Peripheral blood smear:
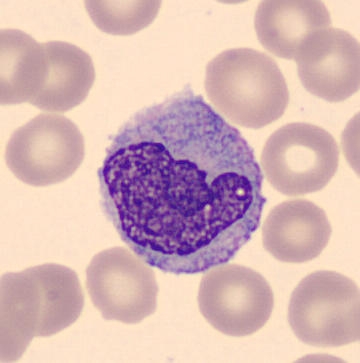

Q: What type of cell is this?
A: Monocyte.